Pappenheim-stained; bone marrow aspirate smear; brightfield microscopy, 40× oil immersion
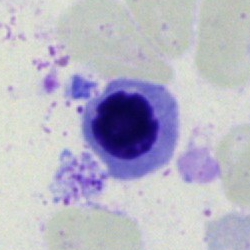

The morphological class is erythroblast.